Bone marrow aspirate smear.
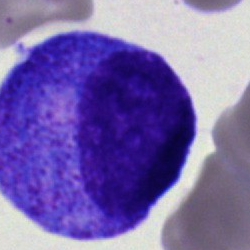
Cell type: progranulocyte.